Bone marrow smear.
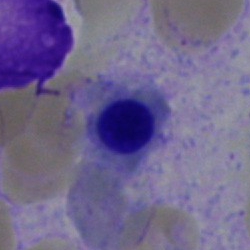

The cell shown is an erythroblast.